Bone marrow smear:
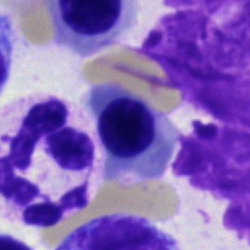

Showing an erythroblast.